Bone marrow aspirate smear — 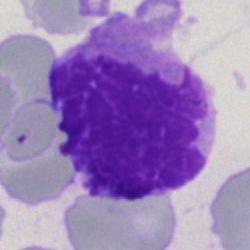 Q: What is shown here?
A: This is an artifact.